Field centered on one cell. Bone marrow aspirate smear. 250×250 px.
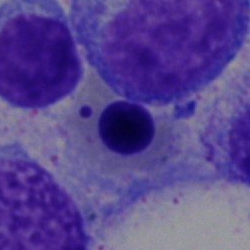 {"cell_type": "erythroblast"}